Bone marrow smear:
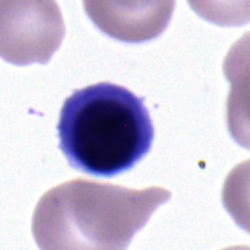
Morphology consistent with a lymphocyte.